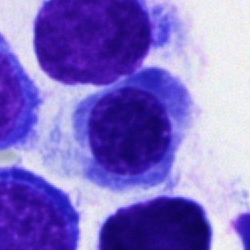 Classification: nucleated red blood cell.